Brightfield microscopy, 40× oil immersion. Bone marrow smear.
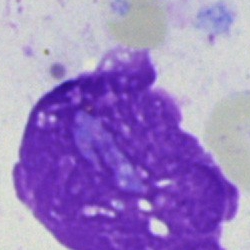 Impression → artifact.